Single-cell crop · bone marrow smear · brightfield microscopy, 40× oil immersion: 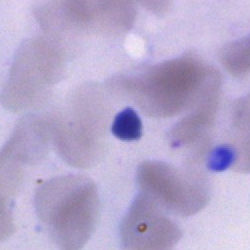

The morphological class is artifact.